MGG-stained; bone marrow smear
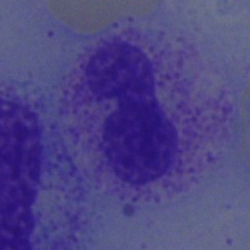

Showing a band neutrophil.